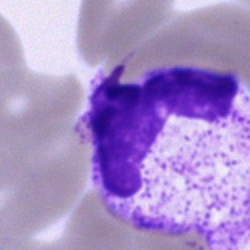Bone marrow smear showing a neutrophil (segmented).